Peripheral blood film · 360×363 px.
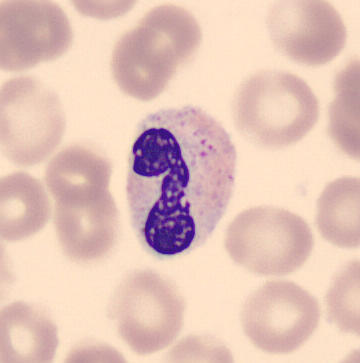

Morphology → band neutrophil.